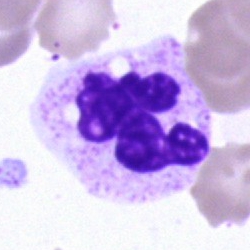 A neutrophil (segmented) on a bone marrow smear.